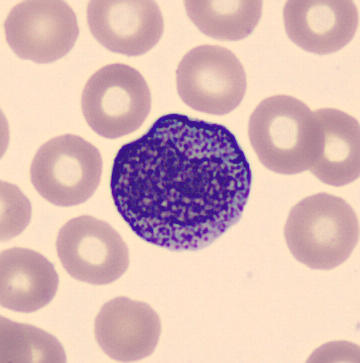
The classification is promyelocyte.

Peripheral blood smear.